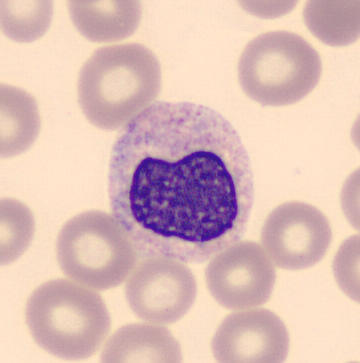

Q: What is this?
A: A metamyelocyte.
Acquisition: Cell of interest centered in the field · peripheral blood smear.